Bone marrow aspirate smear: 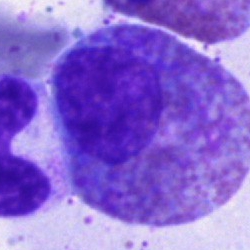
Q: What is shown here?
A: This is an eosinophil.